Brightfield microscopy, 40× oil immersion · bone marrow smear
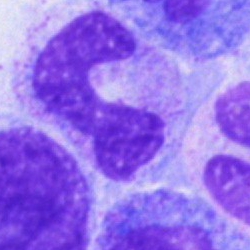

Cell = band-form neutrophil.